40× objective, oil immersion. Bone marrow aspirate smear:
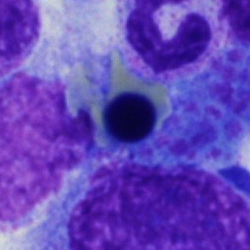Nucleated red blood cell.